Bone marrow aspirate smear; 250×250 px; May-Grünwald-Giemsa stain.
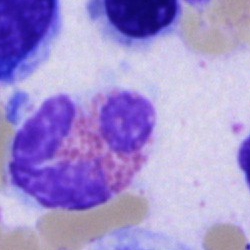

Cell at the center identified as an eosinophilic granulocyte.